Bone marrow smear; 250 by 250 pixels.
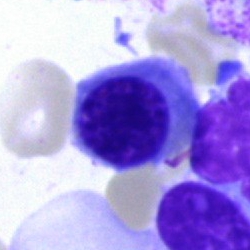

Morphology → normoblast.